Bone marrow smear. 250×250 px. Cell of interest centered in the field.
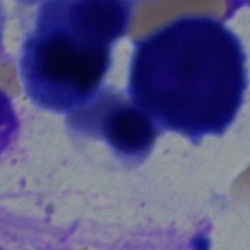 Q: What cell is this?
A: A nucleated red cell.